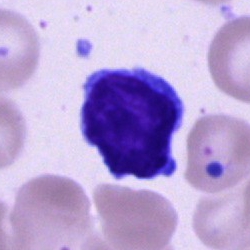

Impression → lymphocyte.